Bone marrow smear — 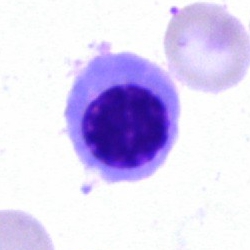

Morphological class: erythroblast.